Bone marrow smear; May-Grünwald-Giemsa/Pappenheim stain; 40× objective, oil immersion:
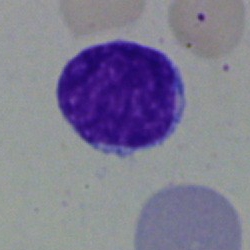 Q: What cell is this?
A: This is a lymphocyte.